Bone marrow smear.
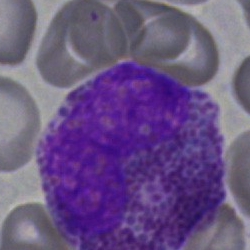 Specimen: bone marrow aspirate smear.
Classification: eosinophilic granulocyte.